May-Grünwald-Giemsa stain. 40× oil immersion. Bone marrow smear: 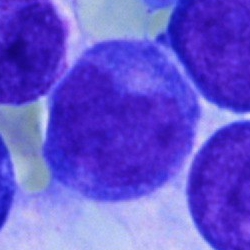Specimen: bone marrow smear.
Morphological class: blast.